Bone marrow smear. Image size 250×250 — 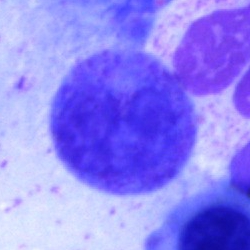 The morphological class is unidentifiable cell.